Bone marrow smear — 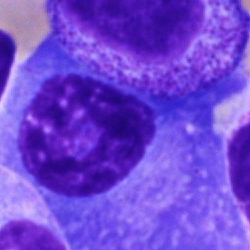
Morphological class = plasmacyte.